Bone marrow aspirate smear
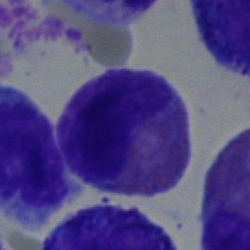

An eosinophilic granulocyte.